Bone marrow smear:
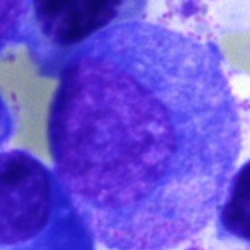

Morphology consistent with a promyelocyte.